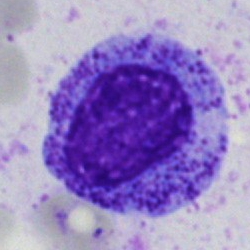 The morphological class is promyelocyte.